Pappenheim-stained. 250 by 250 pixels. Bone marrow smear — 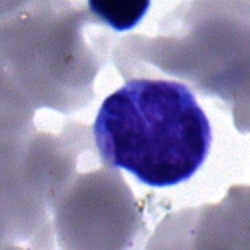Q: What is the morphological classification of this cell?
A: This is a monocyte.